Image size 250×250. Bone marrow aspirate smear:
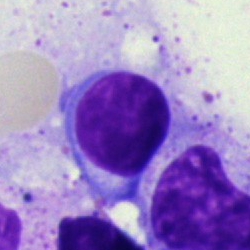
Cell = lymphocyte.